Bone marrow smear. Cropped around one cell:
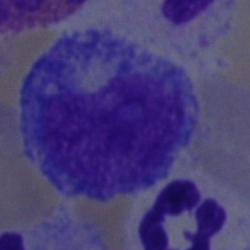
Cell at the center identified as a promyelocyte.